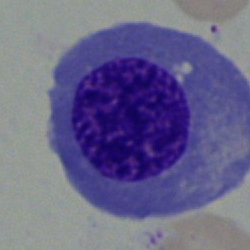

Cell type — normoblast.